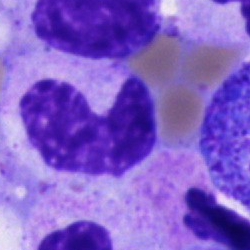

Specimen: bone marrow aspirate smear.
Morphological class: metamyelocyte.
Lineage: myeloid.